40× objective, oil immersion · bone marrow aspirate smear
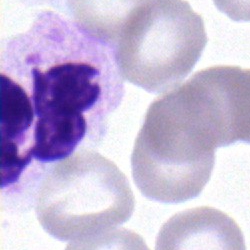

The cell shown is a polymorphonuclear neutrophil.